Bone marrow aspirate smear — 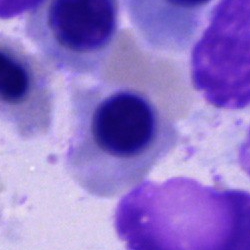

Morphological class = nucleated red blood cell.